Bone marrow smear. 250×250 px:
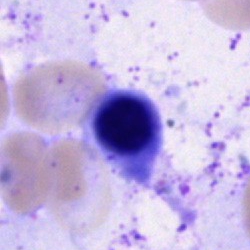Classification = erythroblast.